Bone marrow smear.
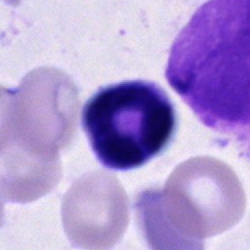
Showing an unidentifiable cell.